Bone marrow aspirate smear: 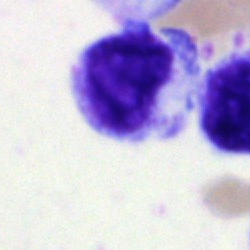 Impression — metamyelocyte.